Bone marrow smear — 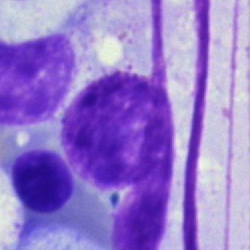
Q: What is shown here?
A: An artifact.